MGG-stained. 40× objective, oil immersion. Bone marrow aspirate smear.
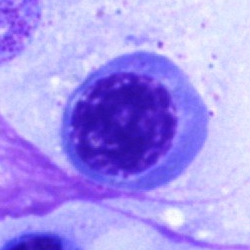 Showing a nucleated red cell.